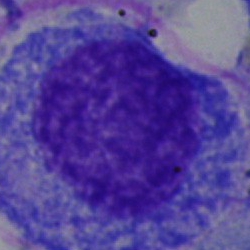

Cell: promyelocyte.